40× oil immersion · field centered on one cell · bone marrow aspirate smear — 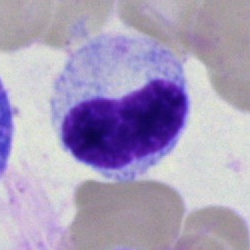Impression → neutrophil (band).